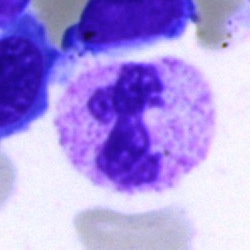
{"cell_type": "neutrophil (segmented)", "lineage": "myeloid"}